250 by 250 pixels; bone marrow smear; cell of interest centered in the field: 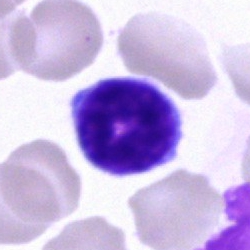 A lymphocyte.